Bone marrow smear — 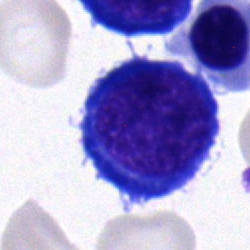Cell at the center identified as an erythroblast.